Bone marrow smear; field centered on one cell; 40× objective, oil immersion:
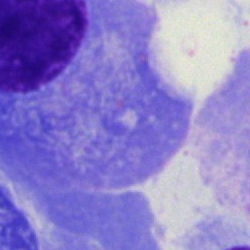

Q: Identify the cell.
A: A plasma cell.